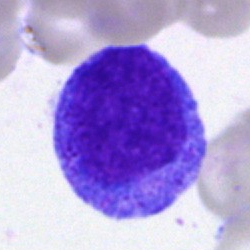

The cell is blast cell.